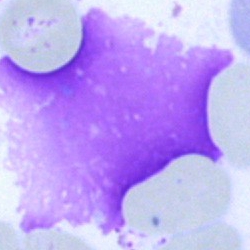 The morphological class is artifact.